Bone marrow smear — 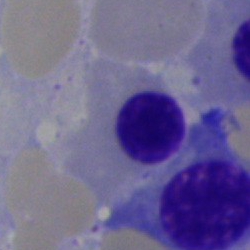Cell: normoblast.